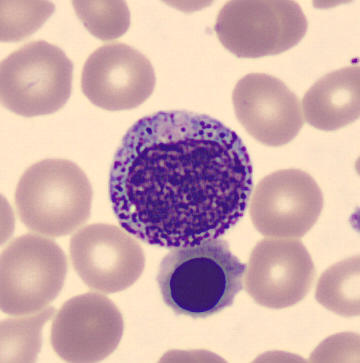Promyelocyte.

Acquisition: Peripheral blood film.